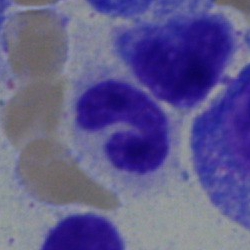Morphological class: band neutrophil.